Bone marrow aspirate smear
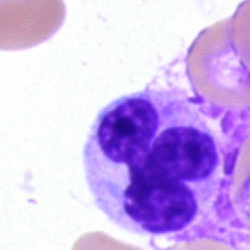 The cell shown is a neutrophil (segmented).